Bone marrow aspirate smear
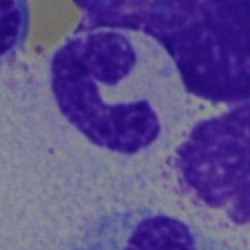
The cell is stab cell.